Single-cell crop. Pappenheim-stained. Bone marrow aspirate smear: 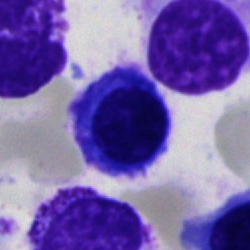
Morphological class — nucleated red blood cell.